Single-cell crop; 400×400 px; peripheral blood film: 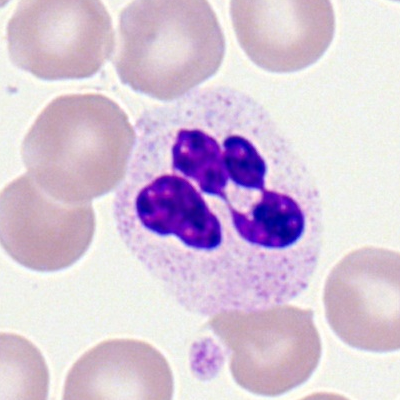
Showing a polymorphonuclear neutrophil.